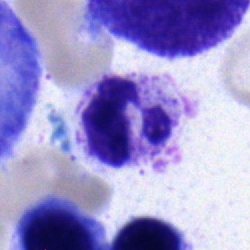

Bone marrow smear showing a polymorphonuclear neutrophil.